Bone marrow aspirate smear: 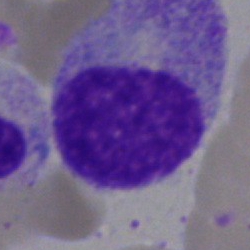Showing a myelocyte.